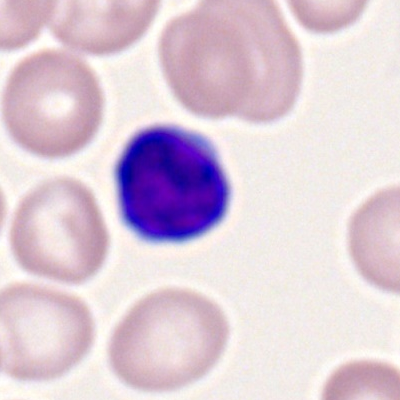
Classification — typical lymphocyte.